Bone marrow aspirate smear: 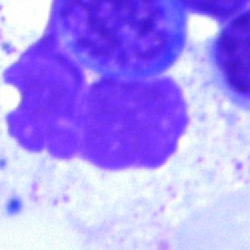 Q: What is shown here?
A: An artefact.